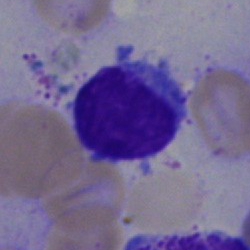
Q: What is the morphological classification of this cell?
A: Lymphocyte.